MGG-stained; 40× oil immersion; bone marrow aspirate smear
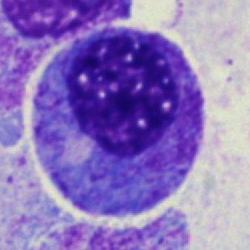

The morphological class is progranulocyte.